Bone marrow smear:
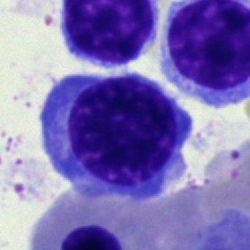Classification = nucleated red blood cell.